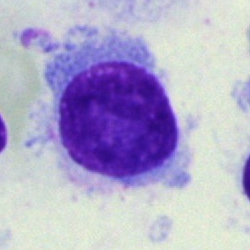

The classification is hairy cell.